Bone marrow smear
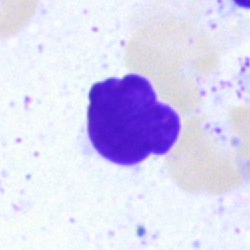This is an artifact.